Bone marrow smear
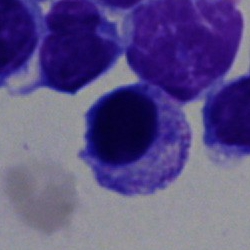
The morphological class is nucleated red cell.